Bone marrow aspirate smear. Image size 250×250. May-Grünwald-Giemsa stain — 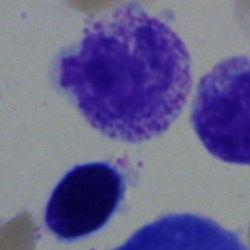 Specimen: bone marrow aspirate smear.
Classification: band-form neutrophil.